Bone marrow aspirate smear — 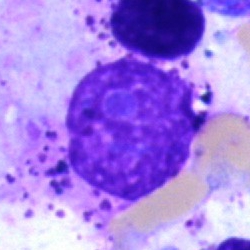

This is an artifact.